Bone marrow aspirate smear — 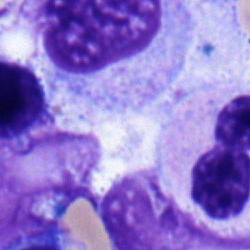Q: Which cell type is shown here?
A: A myelocyte.